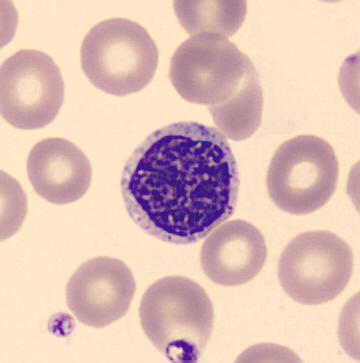

Image: Peripheral blood film.

Classification — myelocyte.